Bone marrow smear
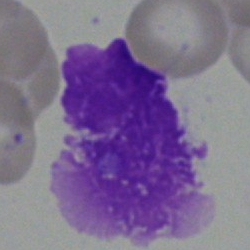
Cell type: lymphocyte.